Peripheral blood film.
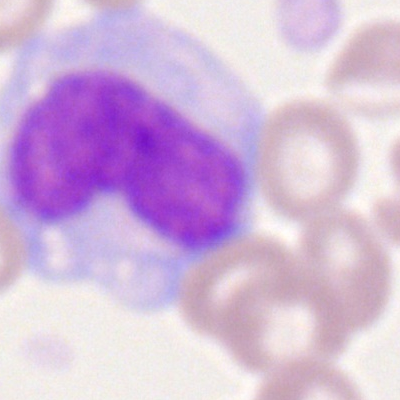
Cell: monocyte.